Bone marrow aspirate smear · image size 250×250 · brightfield microscopy, 40× oil immersion.
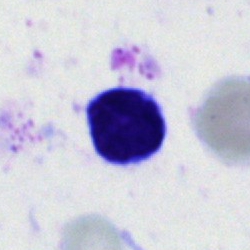 Impression → lymphocyte.